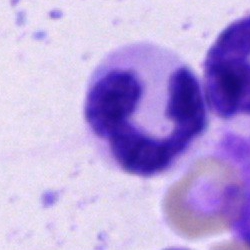
This is a segmented neutrophil.